Bone marrow aspirate smear: 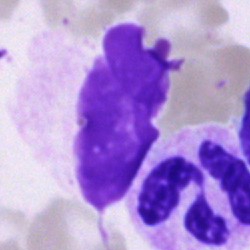
The cell type is polymorphonuclear neutrophil.